Peripheral blood film: 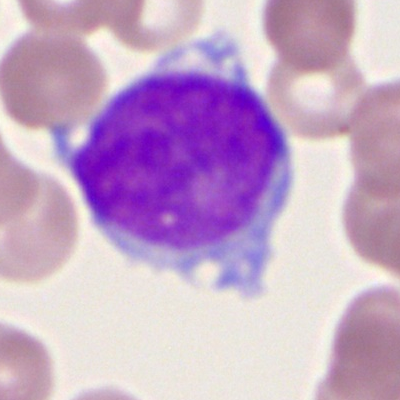
Q: Which cell type is shown here?
A: Myeloblast.